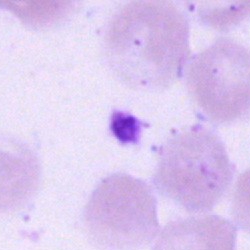

Morphological class = artefact.